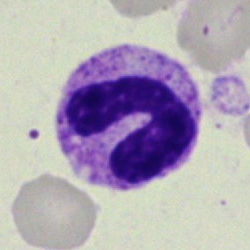 Classification — neutrophil (band).